Bone marrow smear.
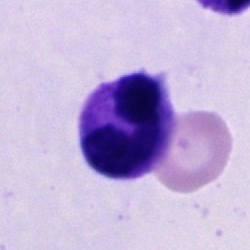

Classification = neutrophil (segmented).